Bone marrow aspirate smear: 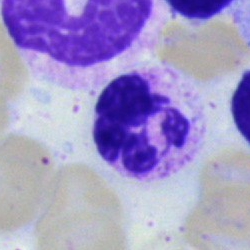Specimen: bone marrow smear.
Morphological class: segmented neutrophil.
Lineage: myeloid.